Bone marrow aspirate smear:
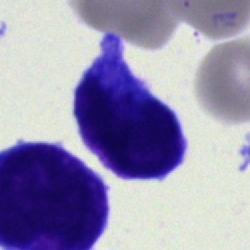
Morphology consistent with a blast.